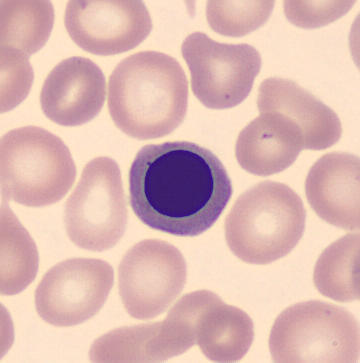
Specimen: peripheral blood film.
Classification: erythroblast.